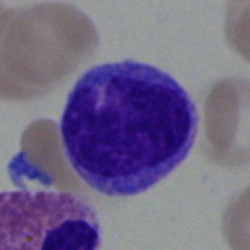
The cell shown is a monocyte.